Bone marrow aspirate smear. 250×250.
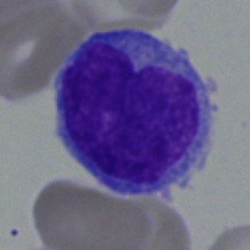This is a blast.